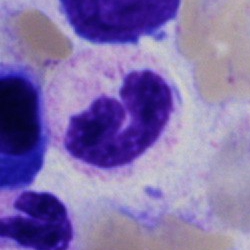Bone marrow aspirate smear, cell at the center — neutrophil (segmented).